Bone marrow aspirate smear · 250×250 px · Pappenheim-stained:
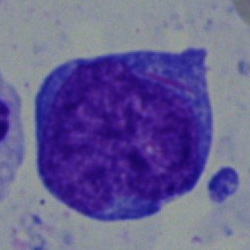Morphology — blast.